Bone marrow aspirate smear:
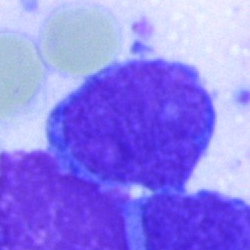Q: Identify the cell.
A: Blast.